Bone marrow aspirate smear — 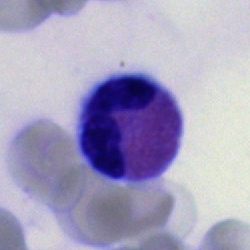 Morphological class = eosinophilic granulocyte.